Bone marrow smear — 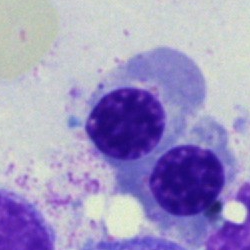
Cell: erythroblast.